Bone marrow smear — 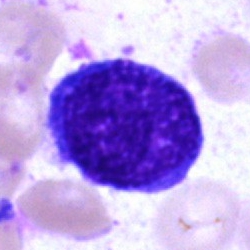
Q: What is the morphological classification of this cell?
A: A blast cell.